Bone marrow smear — 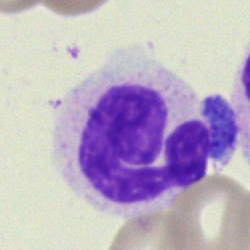

Q: What is shown here?
A: This is a segmented neutrophil.